Bone marrow smear — 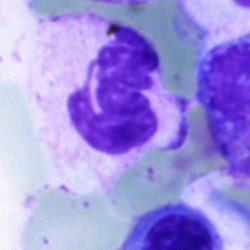 Q: What cell is this?
A: A neutrophil (segmented).